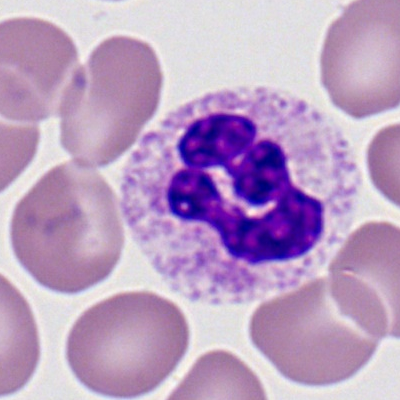
Single-cell crop from a peripheral blood smear: segmented neutrophil.